Bone marrow aspirate smear · 40× objective, oil immersion:
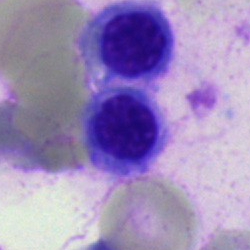 Cell — normoblast.